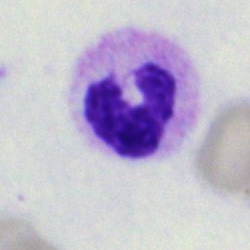

Morphology → segmented neutrophil.